Bone marrow smear. Image size 250×250. 40× objective, oil immersion — 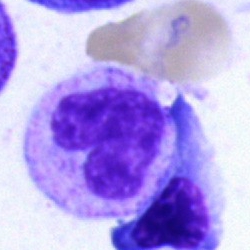
Morphology consistent with a stab cell.